40× oil immersion. May-Grünwald-Giemsa/Pappenheim stain. Bone marrow smear — 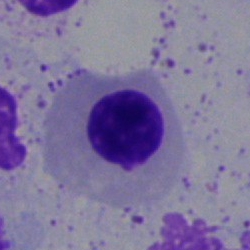Nucleated red cell.